Bone marrow aspirate smear.
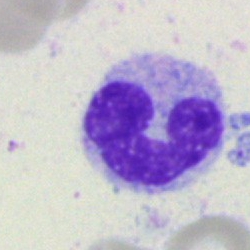

Showing a monocyte.